Bone marrow smear. 250 by 250 pixels.
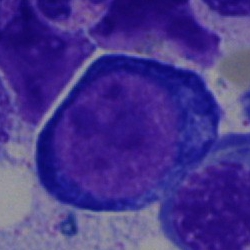

Impression — pronormoblast.